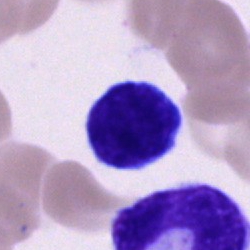

The cell type is lymphocyte.